Peripheral blood smear; cropped around one cell
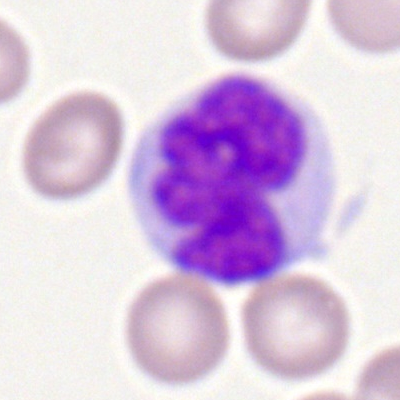 Specimen: peripheral blood smear.
Cell type: monocyte.
Lineage: myeloid.